Bone marrow aspirate smear:
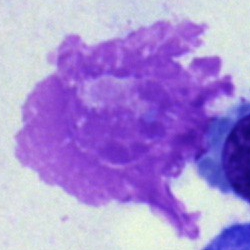Specimen: bone marrow aspirate smear.
Cell: artefact.